Bone marrow aspirate smear
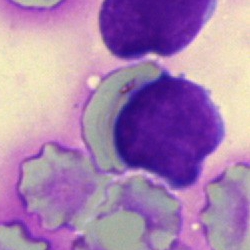 Specimen: bone marrow smear.
Morphological class: lymphocyte.